Bone marrow smear; 250×250.
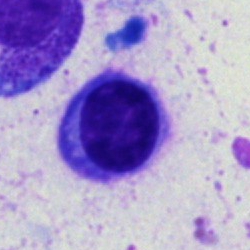The classification is plasma cell.